Bone marrow aspirate smear · 250×250 px · field centered on one cell.
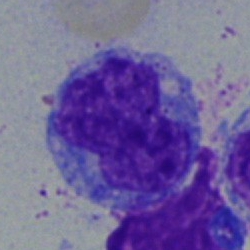

Classification — monocyte.